Bone marrow smear.
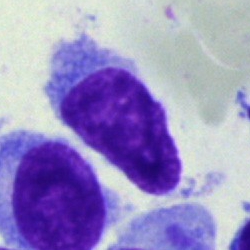

Impression — hairy cell.